Cropped around one cell. Bone marrow aspirate smear — 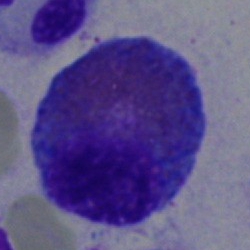 This is an eosinophil.